Bone marrow aspirate smear; Pappenheim-stained:
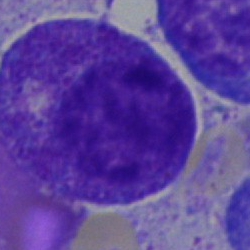

Classification: promyelocyte.